Bone marrow aspirate smear.
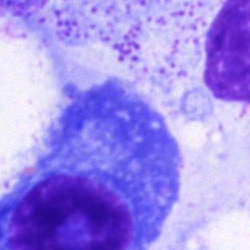
Q: What is the morphological classification of this cell?
A: This is a plasmacyte.